Bone marrow smear · image size 250×250 · MGG-stained:
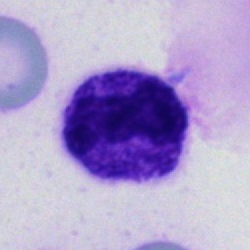

A polymorphonuclear neutrophil.